Bone marrow smear
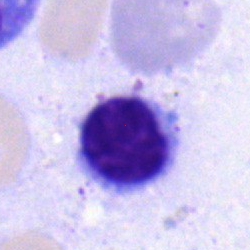The classification is lymphocyte.